Bone marrow smear.
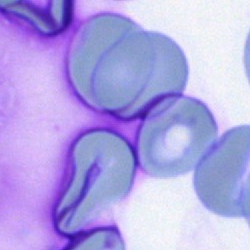 The morphological class is artifact.